Bone marrow aspirate smear — 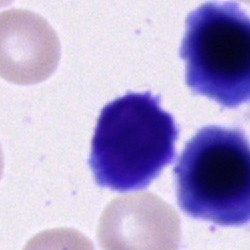
Cell at the center identified as a lymphocyte.